Bone marrow aspirate smear
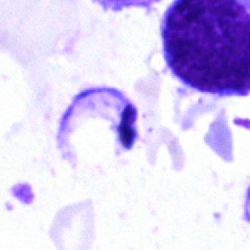Morphological class = artefact.